Bone marrow aspirate smear.
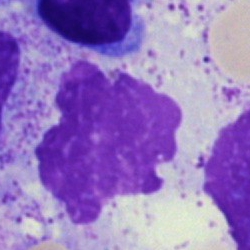{"cell_type": "artifact"}